Bone marrow smear
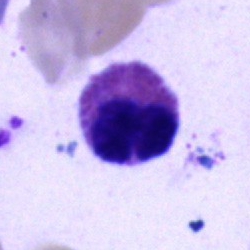
An eosinophilic granulocyte.